Bone marrow aspirate smear: 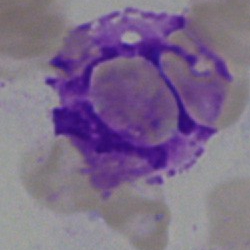 An artefact.